Bone marrow smear: 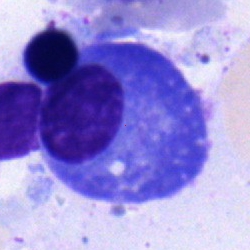
Q: What is shown here?
A: It is a plasmacyte.